Bone marrow aspirate smear; Pappenheim-stained; 250 by 250 pixels.
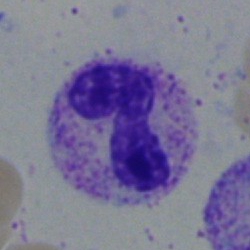 Cell type = band neutrophil.